Bone marrow aspirate smear: 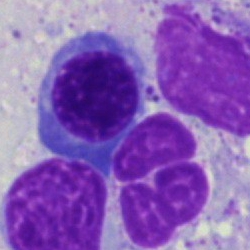{"cell_type": "erythroblast"}